Peripheral blood film · brightfield, 100× oil-immersion objective.
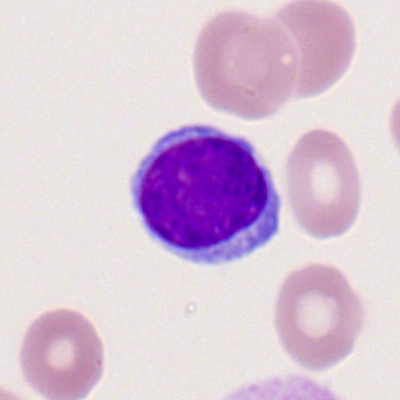Morphology → typical lymphocyte.